Bone marrow aspirate smear:
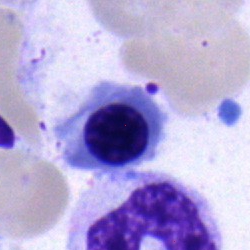 Q: Identify the cell.
A: Erythroblast.